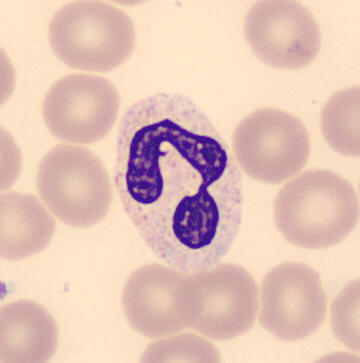
May Grünwald-Giemsa stain; peripheral blood film.
Showing a polymorphonuclear neutrophil.